Bone marrow aspirate smear · 250×250 px.
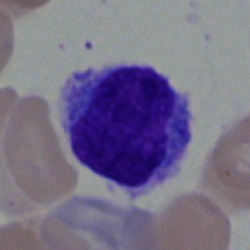 Morphology consistent with a monocyte.